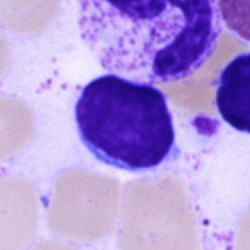 Cell type = lymphocyte.